Bone marrow smear:
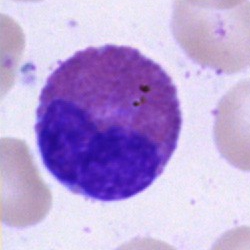 This is an eosinophilic granulocyte.